Peripheral blood smear · image size 400×400 · cell of interest centered in the field:
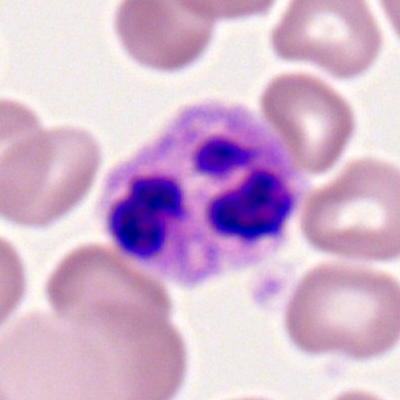 The classification is segmented neutrophil.